Image size 250×250. Bone marrow aspirate smear — 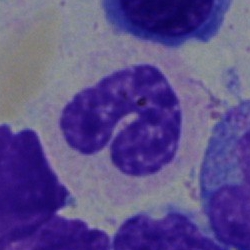 Q: What is shown here?
A: This is a band-form neutrophil.